Peripheral blood smear
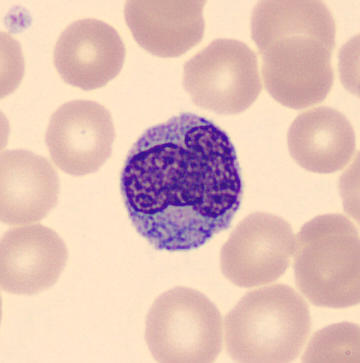

Impression — monocyte.